Peripheral blood smear — 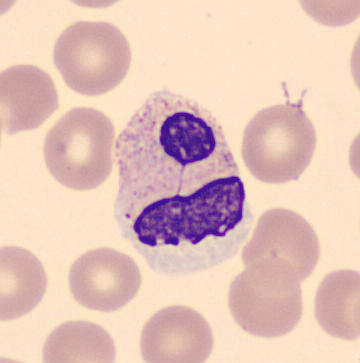

Morphological class: segmented neutrophil.